Cell of interest centered in the field. Peripheral blood film. Romanowsky stain.
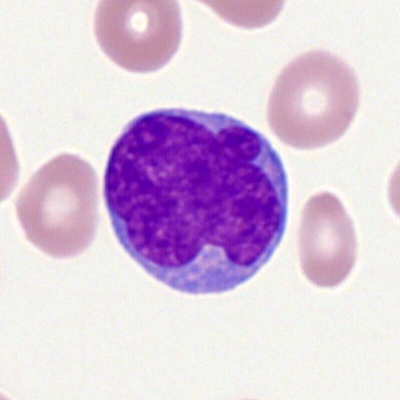

Cell = myeloid blast.